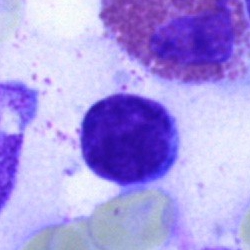

Q: Identify the cell.
A: A lymphocyte.